Bone marrow aspirate smear
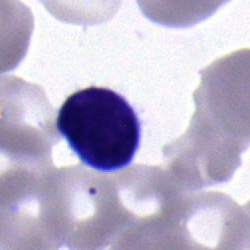Morphological class = lymphocyte.